Bone marrow aspirate smear.
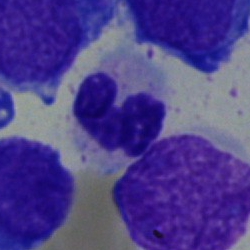

Impression — polymorphonuclear neutrophil.